Bone marrow smear: 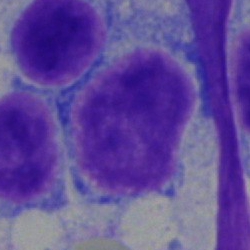
A lymphocyte.